Bone marrow smear · Pappenheim-stained
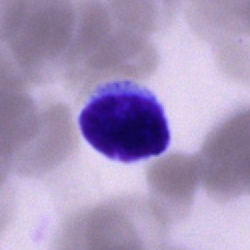

Q: What type of cell is this?
A: This is a lymphocyte.